Bone marrow aspirate smear.
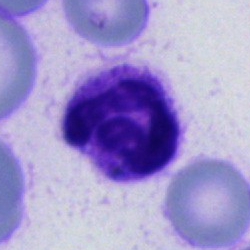
Showing a neutrophil (segmented).